Peripheral blood smear — 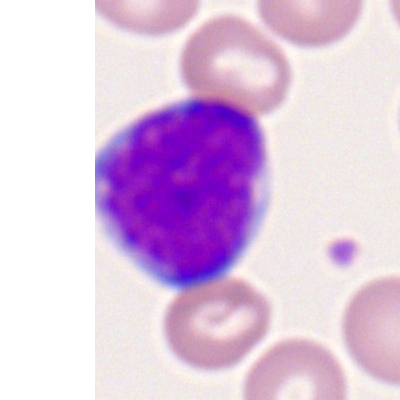

{"cell_type": "myeloid blast", "lineage": "myeloid"}